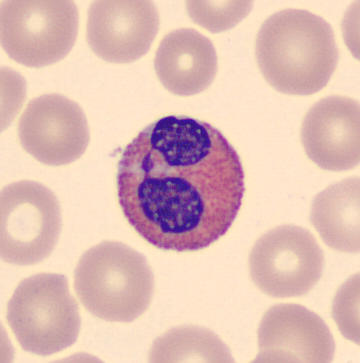An eosinophil on a peripheral blood smear.